May-Grünwald-Giemsa stain · bone marrow aspirate smear.
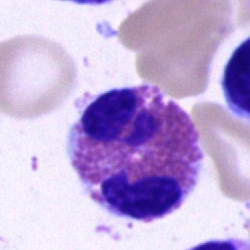Specimen: bone marrow smear.
Classification: eosinophilic granulocyte.